Brightfield microscopy, 40× oil immersion. Bone marrow aspirate smear: 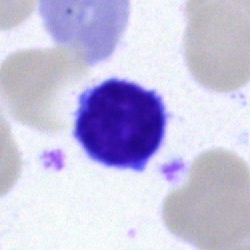 The morphological class is lymphocyte.